Bone marrow aspirate smear; image size 250×250; field centered on one cell.
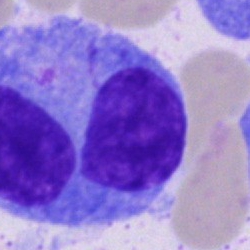

A plasmacyte.